Bone marrow aspirate smear.
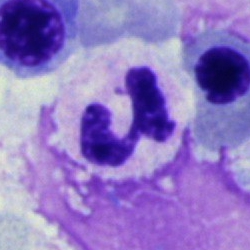 This is a segmented neutrophil.